Bone marrow aspirate smear.
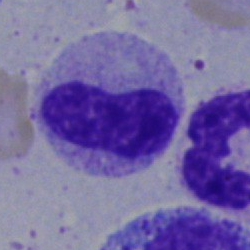
Cell at the center identified as a neutrophil (band).